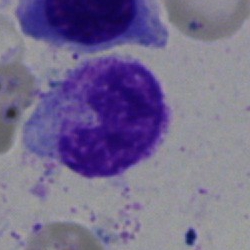 Specimen: bone marrow smear.
Cell: metamyelocyte.
Lineage: myeloid.